Romanowsky-type stain. Peripheral blood smear.
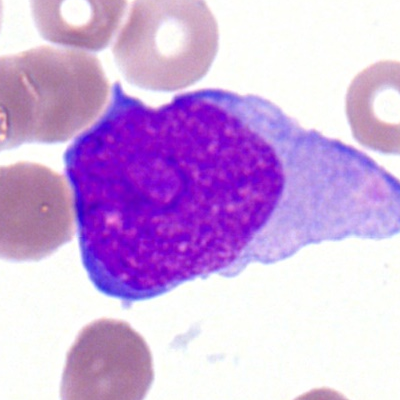
Q: What type of cell is this?
A: A myeloblast.